Bone marrow aspirate smear · 40× objective, oil immersion: 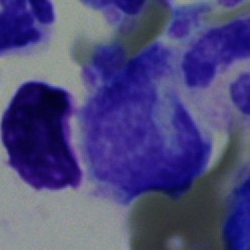

Specimen: bone marrow smear.
Cell type: monocyte.
Lineage: myeloid.